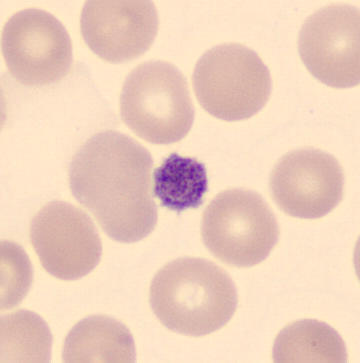

Peripheral blood smear. Morphological class: thrombocyte.